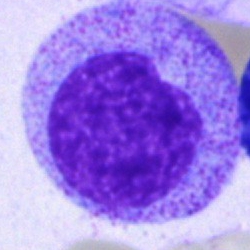

Specimen: bone marrow smear.
Cell: myelocyte.
Lineage: myeloid.